Bone marrow aspirate smear.
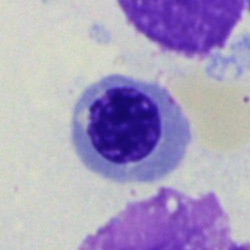

Impression — nucleated red blood cell.